Bone marrow aspirate smear: 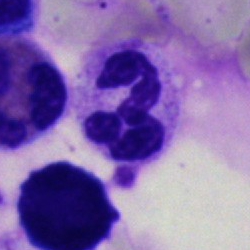 Showing a segmented neutrophil.